Bone marrow aspirate smear.
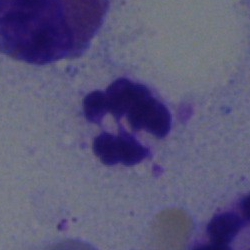

The cell shown is a polymorphonuclear neutrophil.